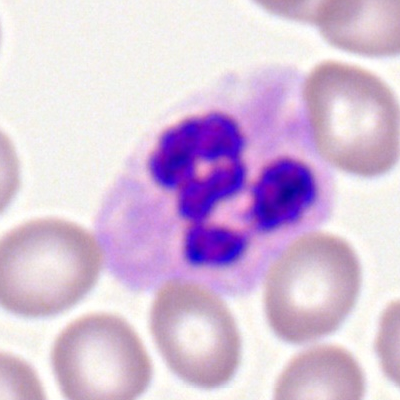Peripheral blood smear showing a polymorphonuclear neutrophil.